Bone marrow smear — 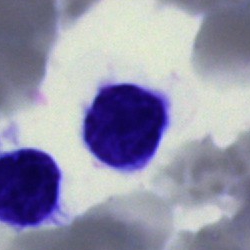

Specimen: bone marrow smear.
Cell: lymphocyte.
Lineage: lymphoid.